Bone marrow aspirate smear:
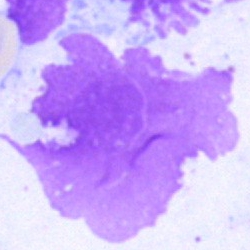 Classification: artifact.